Peripheral blood smear
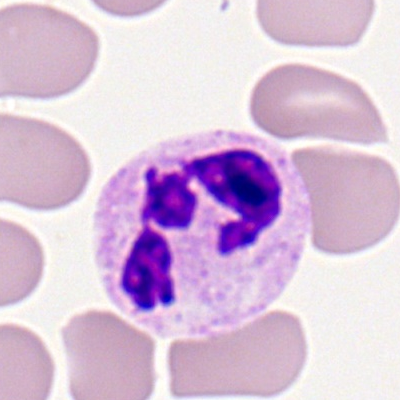
Showing a neutrophil (segmented).